Bone marrow aspirate smear.
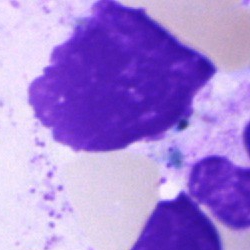
Morphological class: artefact.